Bone marrow smear:
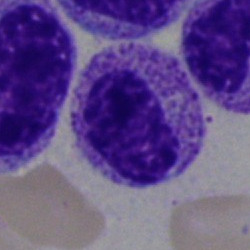Myelocyte.